Bone marrow aspirate smear:
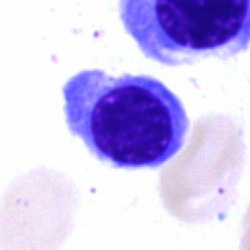
Cell: erythroblast.